Bone marrow smear
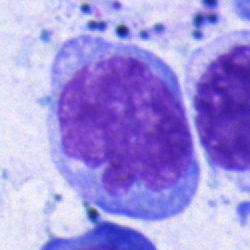

Classification = blast.